Bone marrow aspirate smear: 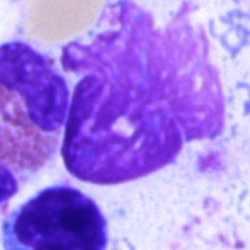An artefact.